Image size 250×250; bone marrow smear
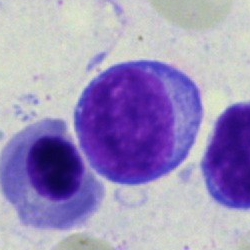 Q: Which cell type is shown here?
A: A lymphocyte.